Pappenheim-stained; bone marrow aspirate smear
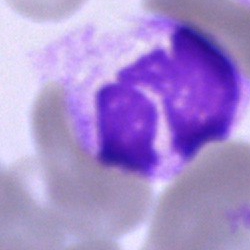

The cell shown is a neutrophil (segmented).